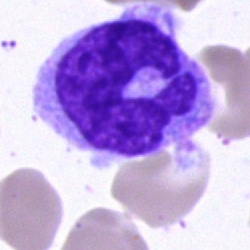

Morphological class: monocyte.